Bone marrow smear; May-Grünwald-Giemsa/Pappenheim stain.
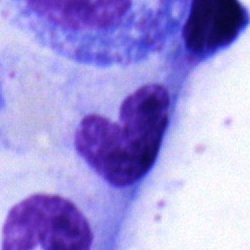 Showing a neutrophil (band).